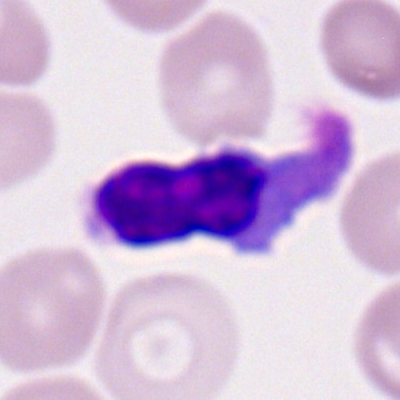
{"cell_type": "lymphocyte", "lineage": "lymphoid"}